Bone marrow aspirate smear:
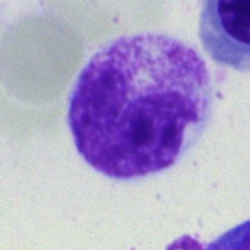 Q: What cell is this?
A: This is a stab cell.